Bone marrow smear. Image size 250×250
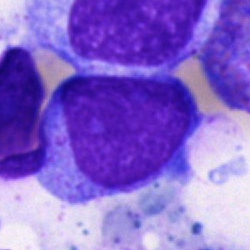
This is a blast.